Bone marrow smear.
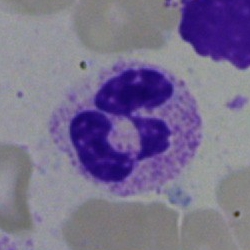

Impression → polymorphonuclear neutrophil.